Bone marrow aspirate smear.
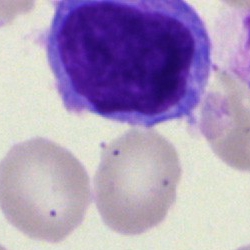Impression → lymphocyte.